40× objective, oil immersion. Pappenheim-stained. Bone marrow smear
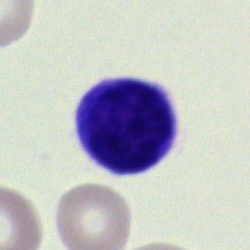 The classification is lymphocyte.